May-Grünwald-Giemsa stain; bone marrow smear.
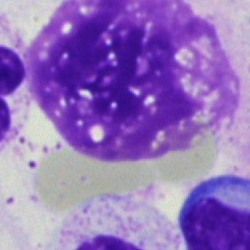The cell type is artefact.